Cropped around one cell · bone marrow smear — 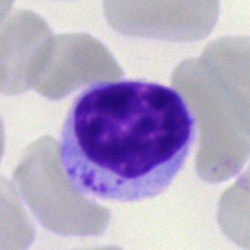

The cell shown is a lymphocyte.